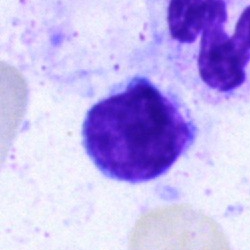A lymphocyte.